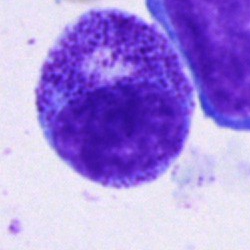This is a progranulocyte.